Bone marrow aspirate smear
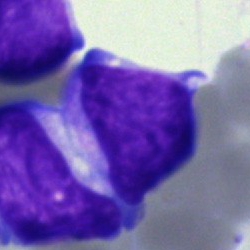Cell = blast.